250×250 px; bone marrow smear: 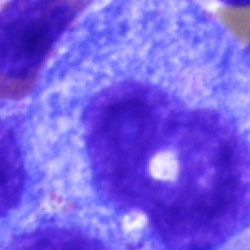
Q: What is the morphological classification of this cell?
A: Promyelocyte.